Bone marrow aspirate smear; May-Grünwald-Giemsa/Pappenheim stain — 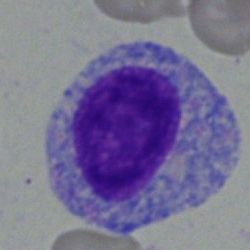Cell type: myelocyte.